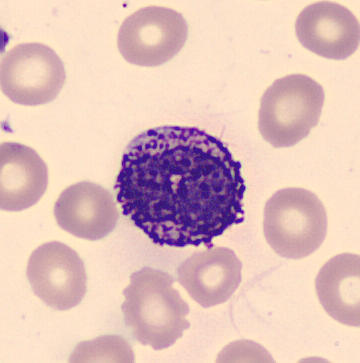

Q: What type of cell is this?
A: A basophilic granulocyte.